Cell of interest centered in the field; peripheral blood film; 400×400: 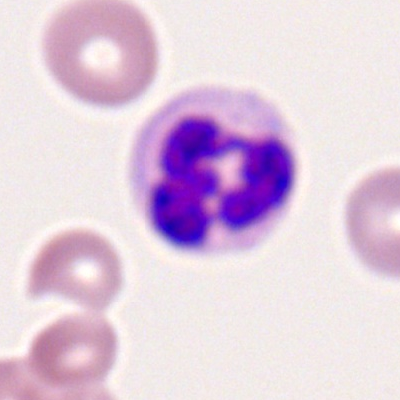

Specimen: peripheral blood film.
Classification: segmented neutrophil.
Lineage: myeloid.